Bone marrow aspirate smear: 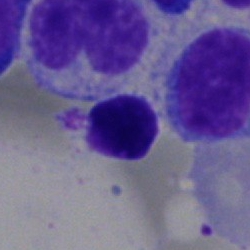

Cell — lymphocyte.